Image size 400×400. Peripheral blood film. Cell of interest centered in the field
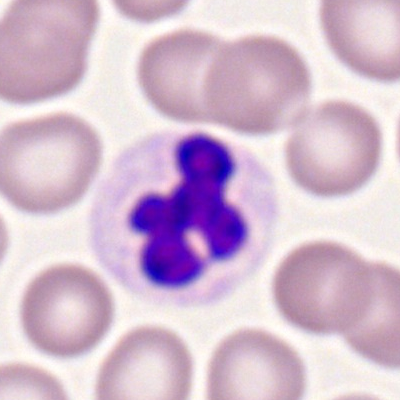

Morphological class: polymorphonuclear neutrophil.